Bone marrow smear; brightfield, 40× oil-immersion objective; May-Grünwald-Giemsa stain
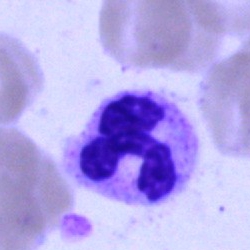Specimen: bone marrow aspirate smear.
Cell: polymorphonuclear neutrophil.